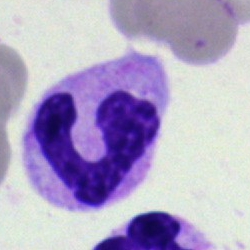
Showing a polymorphonuclear neutrophil.